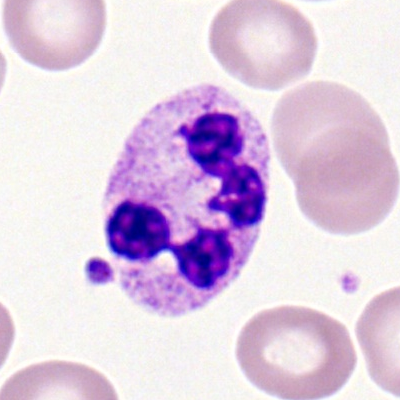
Morphology → neutrophil (segmented).